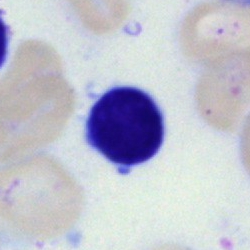

Bone marrow aspirate smear, cell at the center — lymphocyte.